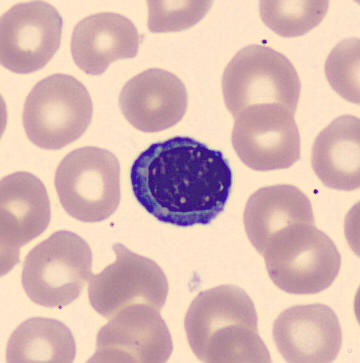
Morphology consistent with a normoblast.

Peripheral blood film.